Bone marrow smear
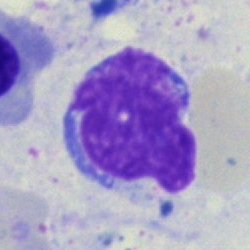
Cell at the center identified as an artefact.